250 by 250 pixels · bone marrow aspirate smear · Pappenheim-stained:
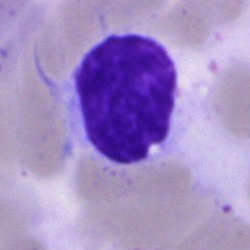
Q: What is shown here?
A: An artifact.